Bone marrow aspirate smear. Brightfield, 40× oil-immersion objective.
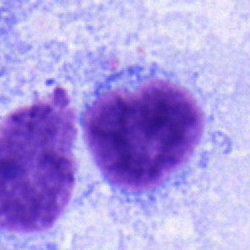{"cell_type": "lymphocyte"}